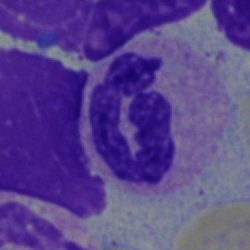

Neutrophil (segmented).